Cropped around one cell · bone marrow aspirate smear — 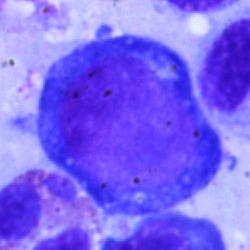

Q: Which cell type is shown here?
A: This is a pronormoblast.